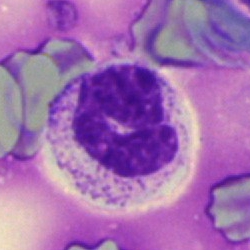
The classification is neutrophil (segmented).